Bone marrow smear.
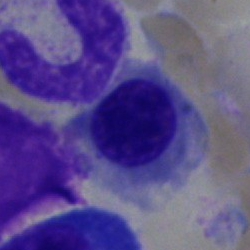
Morphology consistent with an erythroblast.